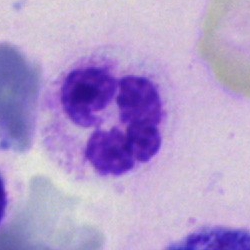

Q: Which cell type is shown here?
A: It is a neutrophil (segmented).